Bone marrow smear:
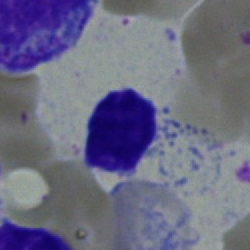
Classification: lymphocyte.